Bone marrow smear.
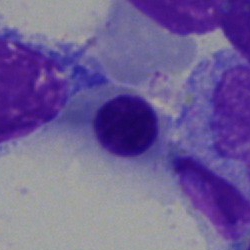Q: What is the morphological classification of this cell?
A: It is a nucleated red cell.